Bone marrow aspirate smear.
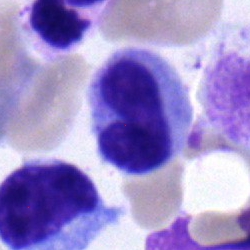 Impression — metamyelocyte.